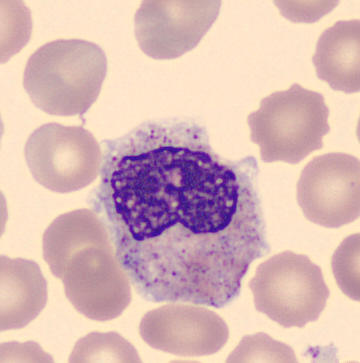

Acquisition: Cell of interest centered in the field. MGG stain. Peripheral blood film. Morphological class: metamyelocyte.